Peripheral blood film; 100× oil immersion, 14.14 px/µm
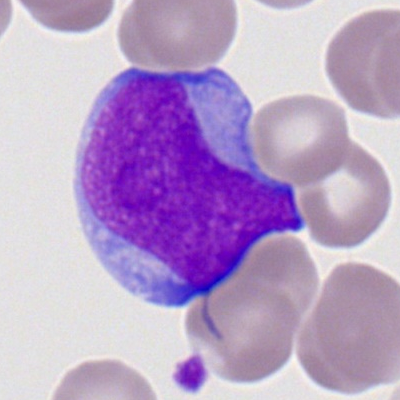
Morphology consistent with a myeloblast.